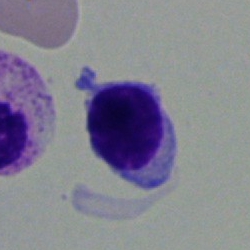Q: What is the morphological classification of this cell?
A: This is a lymphocyte.